Bone marrow smear · brightfield microscopy, 40× oil immersion
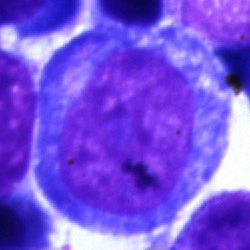 The morphological class is pronormoblast.